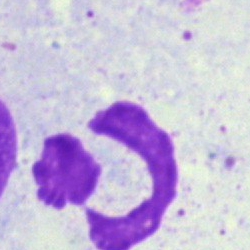
Morphology → artifact.